May-Grünwald-Giemsa stain · bone marrow smear — 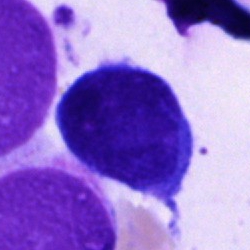The morphological class is blast.